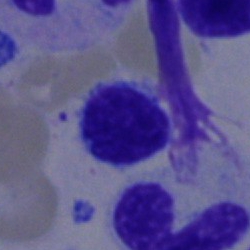 The cell is lymphocyte.